MGG-stained · bone marrow aspirate smear · cell of interest centered in the field — 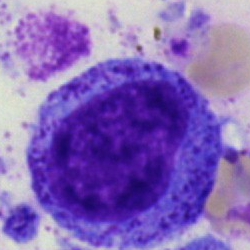 Morphology → promyelocyte.